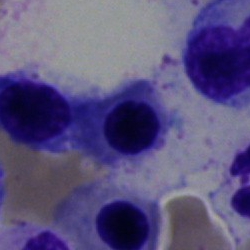
Morphology — normoblast.